May-Grünwald-Giemsa/Pappenheim stain; bone marrow aspirate smear; cell of interest centered in the field:
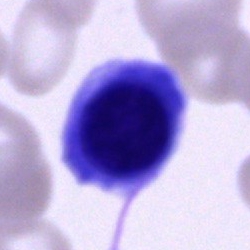 Showing an unidentifiable cell.